Single-cell crop. Bone marrow smear:
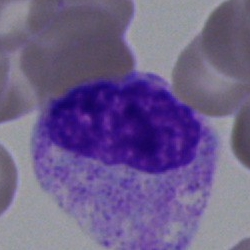

{"cell_type": "myelocyte", "lineage": "myeloid"}